Bone marrow aspirate smear: 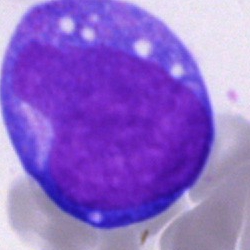

Q: What cell is this?
A: This is a blast.